Bone marrow smear
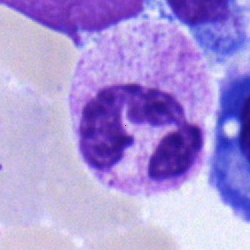This is a polymorphonuclear neutrophil.